Bone marrow smear: 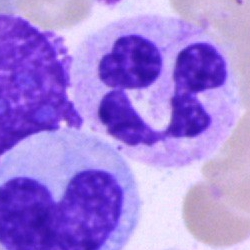 Classification — neutrophil (segmented).